Bone marrow smear.
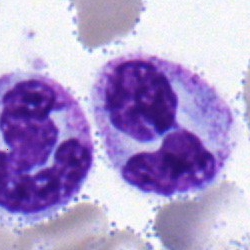

Q: What is shown here?
A: Neutrophil (segmented).